Bone marrow smear — 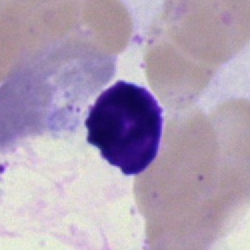Q: What is shown here?
A: This is an artifact.